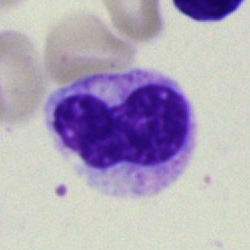

Impression → band neutrophil.